Bone marrow aspirate smear. May-Grünwald-Giemsa stain
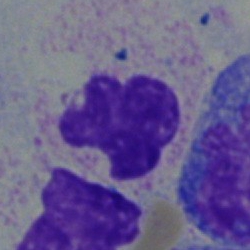
Specimen: bone marrow smear.
Classification: segmented neutrophil.